Bone marrow smear — 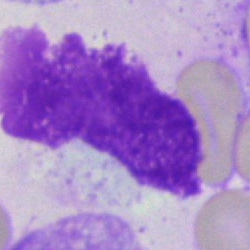Q: What is shown here?
A: An artefact.